Bone marrow aspirate smear. Brightfield, 40× oil-immersion objective.
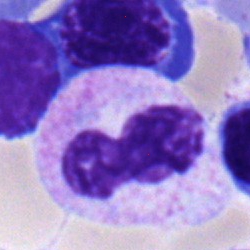 Specimen: bone marrow smear.
Morphological class: nucleated red blood cell.
Lineage: erythroid.